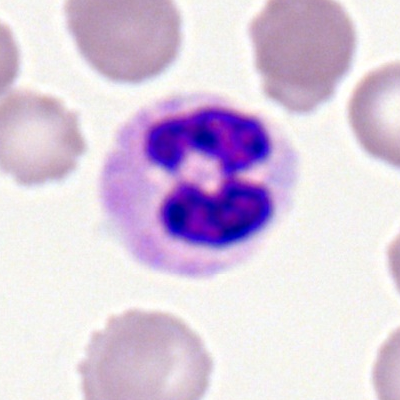 Specimen: peripheral blood smear.
Cell: segmented neutrophil.
Lineage: myeloid.